Bone marrow smear.
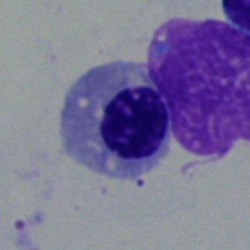 {"cell_type": "erythroblast", "lineage": "erythroid"}